250×250 px. Bone marrow smear — 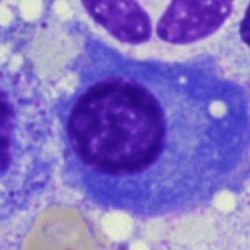Morphology consistent with a plasma cell.